Bone marrow smear; brightfield, 40× oil-immersion objective; Pappenheim-stained — 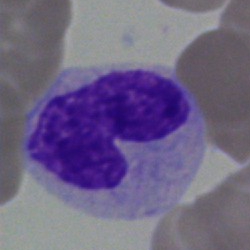 Q: What is shown here?
A: It is a band-form neutrophil.